Brightfield microscopy, 40× oil immersion; bone marrow smear.
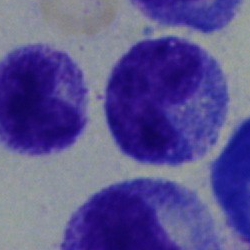
This is a metamyelocyte.